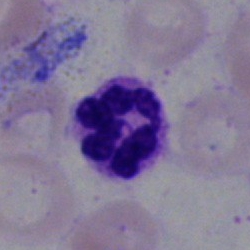
Single-cell crop from a bone marrow smear: polymorphonuclear neutrophil.